40× oil immersion · bone marrow smear · cell of interest centered in the field:
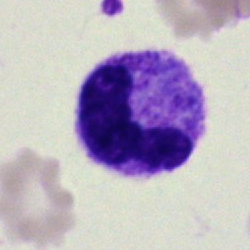

Specimen: bone marrow smear.
Cell: polymorphonuclear neutrophil.